Bone marrow aspirate smear:
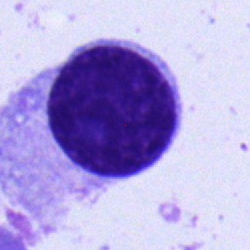
Specimen: bone marrow aspirate smear.
Classification: plasmacyte.